Bone marrow smear:
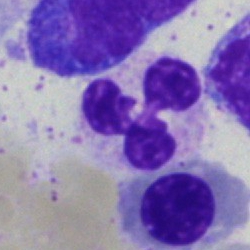
Specimen: bone marrow aspirate smear.
Morphological class: polymorphonuclear neutrophil.
Lineage: myeloid.